Bone marrow smear; brightfield microscopy, 40× oil immersion — 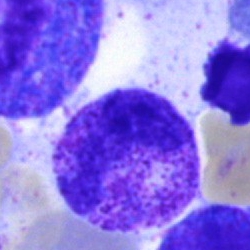
Q: What is shown here?
A: Polymorphonuclear neutrophil.